Bone marrow smear; cropped around one cell: 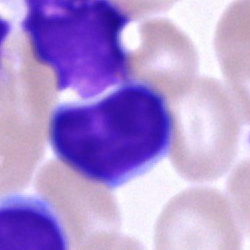Specimen: bone marrow smear.
Cell type: lymphocyte.